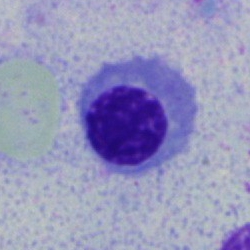
Cell type = normoblast.